Bone marrow aspirate smear
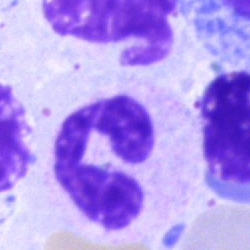 Classification — neutrophil (segmented).